May-Grünwald-Giemsa/Pappenheim stain · 250×250 · bone marrow aspirate smear.
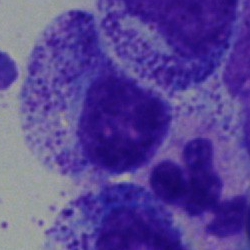 Q: What is the morphological classification of this cell?
A: Myelocyte.